Brightfield, 40× oil-immersion objective; bone marrow aspirate smear.
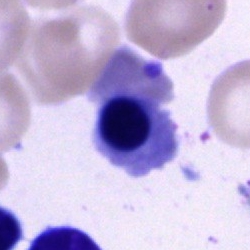Specimen: bone marrow smear.
Classification: nucleated red cell.
Lineage: erythroid.